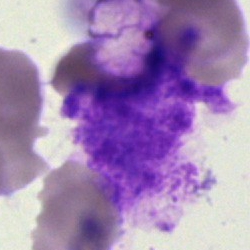 Cell = artefact.